Bone marrow aspirate smear: 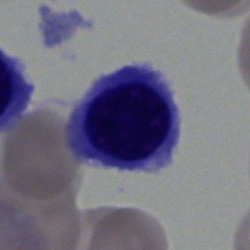
Specimen: bone marrow aspirate smear.
Cell: nucleated red blood cell.
Lineage: erythroid.